40× objective, oil immersion. Bone marrow smear. Cell of interest centered in the field — 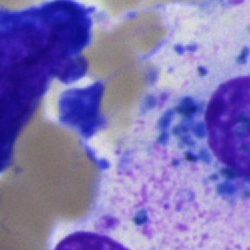 The classification is artifact.